Bone marrow aspirate smear
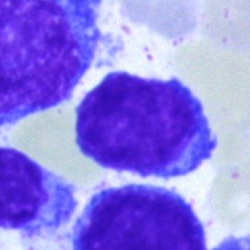
Classification = lymphocyte.